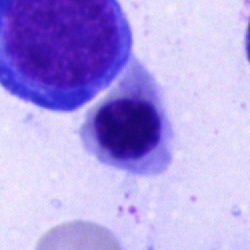

Showing an erythroblast.